Bone marrow aspirate smear: 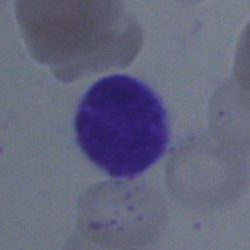
The cell shown is a monocyte.